Bone marrow aspirate smear — 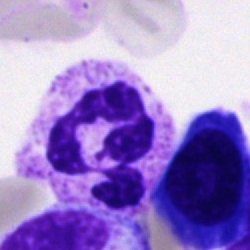 Specimen: bone marrow aspirate smear.
Cell type: segmented neutrophil.
Lineage: myeloid.